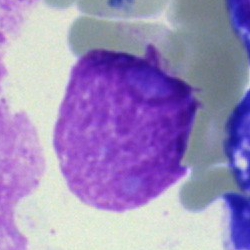 Bone marrow smear showing an artefact.